Cropped around one cell. Bone marrow smear.
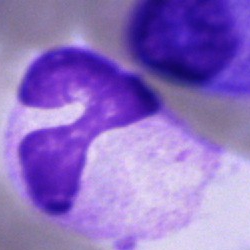
Q: What is the morphological classification of this cell?
A: It is a neutrophil (segmented).